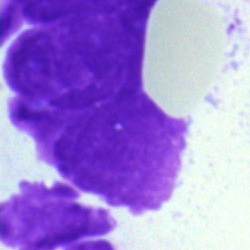

Morphology → artefact.